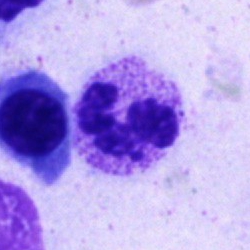Q: What is shown here?
A: A segmented neutrophil.